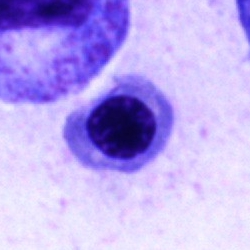Morphology consistent with a normoblast.